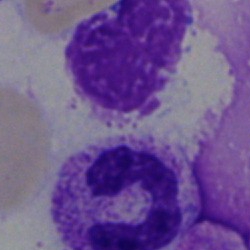Classification = segmented neutrophil.